Cropped around one cell; bone marrow aspirate smear
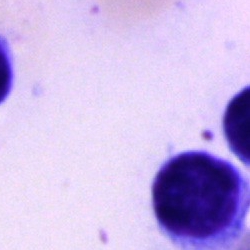
Morphology consistent with a lymphocyte.